Bone marrow smear — 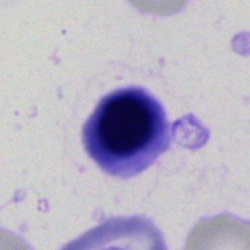

This is a nucleated red blood cell.